Brightfield microscopy, 40× oil immersion · May-Grünwald-Giemsa/Pappenheim stain · bone marrow aspirate smear: 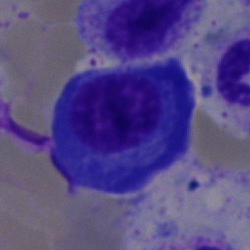
Morphological class — plasma cell.